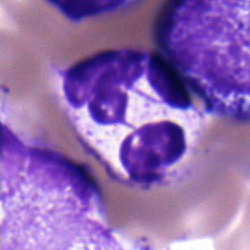
Impression → segmented neutrophil.